Bone marrow smear:
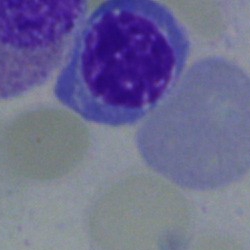
Showing a nucleated red blood cell.